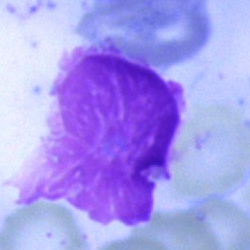 Morphological class: artefact.